Bone marrow aspirate smear: 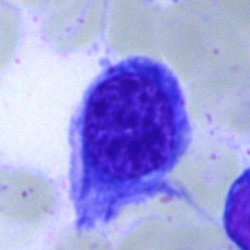 Erythroblast.